Bone marrow smear: 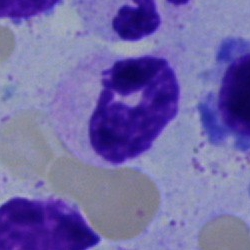
{"cell_type": "neutrophil (segmented)", "lineage": "myeloid"}